Field centered on one cell · Pappenheim-stained · bone marrow aspirate smear: 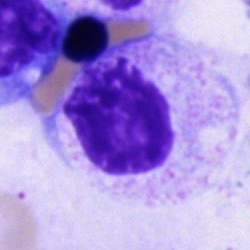
{"cell_type": "unidentifiable cell"}